Bone marrow aspirate smear
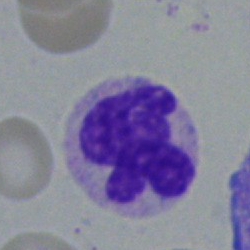

Specimen: bone marrow aspirate smear.
Cell type: polymorphonuclear neutrophil.
Lineage: myeloid.